Cropped around one cell. Bone marrow aspirate smear. Image size 250×250
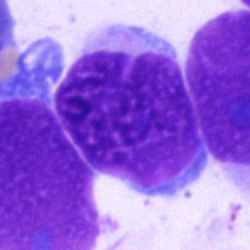
Q: What is shown here?
A: Unidentifiable cell.